Bone marrow aspirate smear; 250 by 250 pixels.
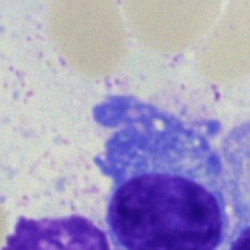
Q: Identify the cell.
A: A plasma cell.